Image size 250×250. 40× objective, oil immersion. Bone marrow smear
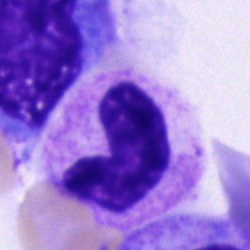
Q: What cell is this?
A: It is a stab cell.